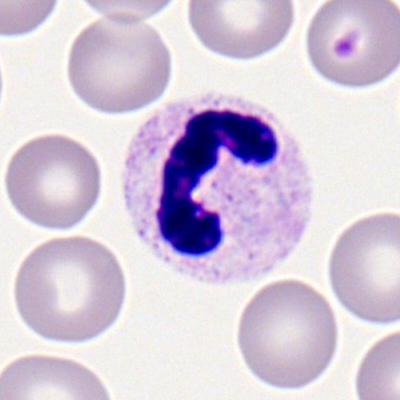This is a polymorphonuclear neutrophil.